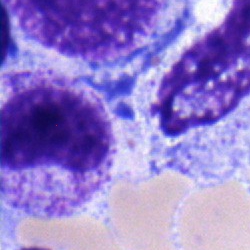

Classification — myelocyte.